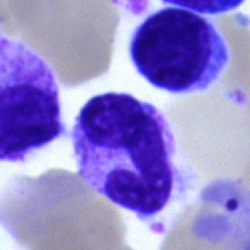Classification: segmented neutrophil.